Single-cell crop · bone marrow aspirate smear — 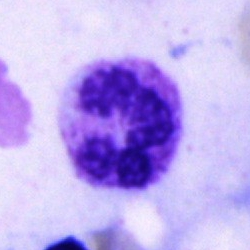A neutrophil (segmented).